Bone marrow aspirate smear.
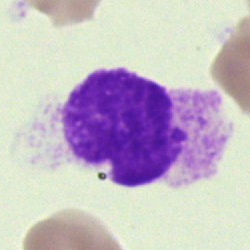
Q: What is shown here?
A: Artefact.